M8 digital microscope (Precipoint), 100× oil immersion; peripheral blood film; single-cell crop
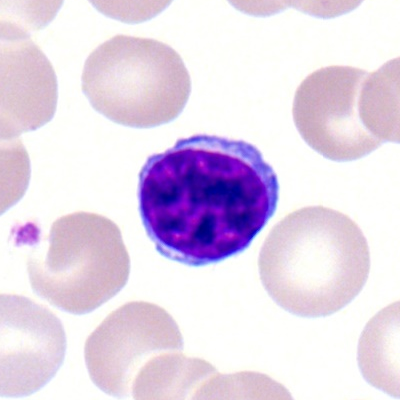Lymphocyte.